Bone marrow aspirate smear: 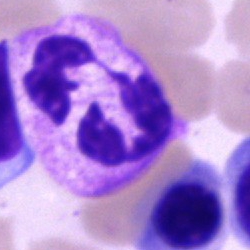

Q: Identify the cell.
A: Segmented neutrophil.